Peripheral blood smear
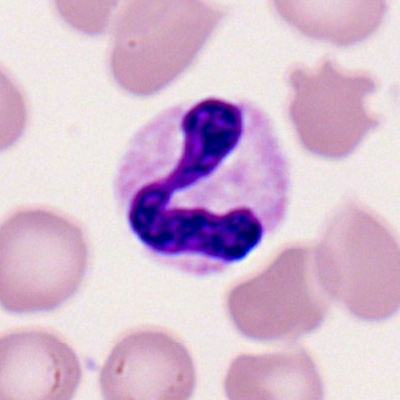

Morphology consistent with a neutrophil (segmented).